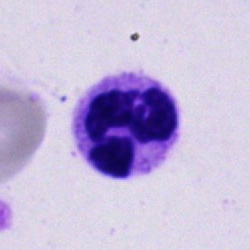 Cell type: neutrophil (segmented).